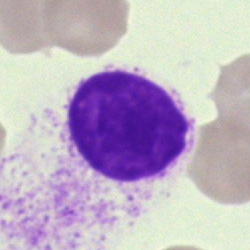Q: What is shown here?
A: Artifact.